Bone marrow aspirate smear: 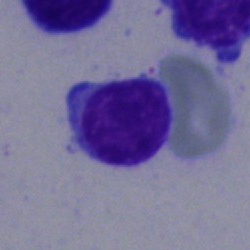
Lymphocyte.